Romanowsky-type stain. Peripheral blood smear — 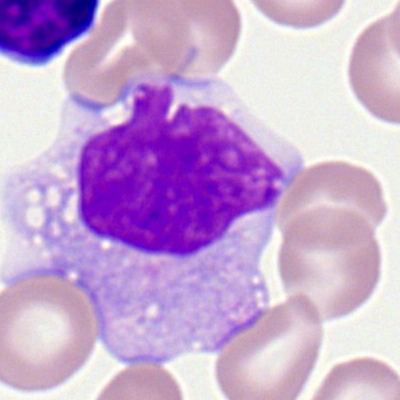 Impression — monocyte.